Peripheral blood film; Romanowsky-type stain; 100× objective, oil immersion — 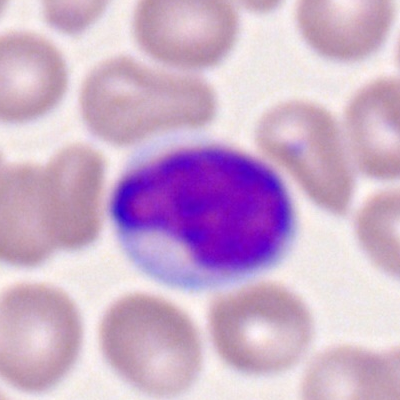 Specimen: peripheral blood film.
Cell: typical lymphocyte.
Lineage: lymphoid.